Field centered on one cell · brightfield, 40× oil-immersion objective · bone marrow smear — 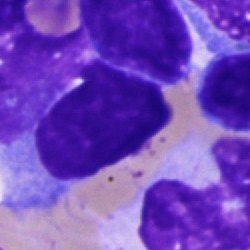 An unidentifiable cell.